Peripheral blood film — 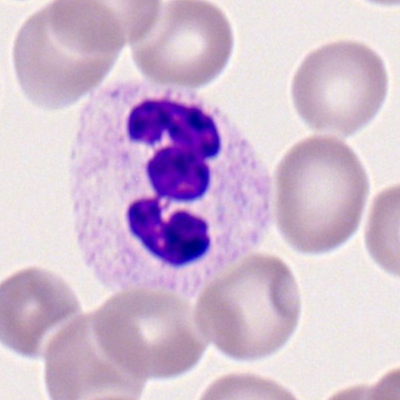

Morphology consistent with a segmented neutrophil.